Bone marrow smear: 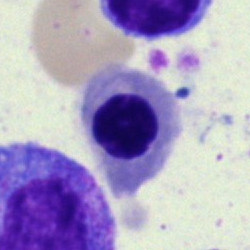
Specimen: bone marrow smear.
Classification: nucleated red cell.
Lineage: erythroid.